Brightfield, 40× oil-immersion objective; cell of interest centered in the field; bone marrow aspirate smear.
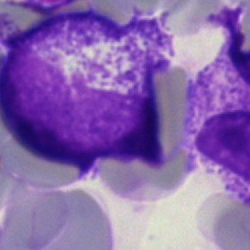 Q: What is the morphological classification of this cell?
A: A myelocyte.